Bone marrow smear:
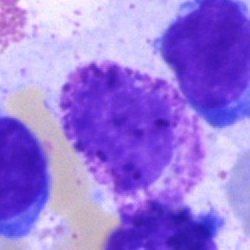
Specimen: bone marrow aspirate smear.
Cell type: basophil.
Lineage: myeloid.